Bone marrow smear — 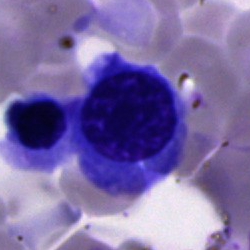

Q: What cell is this?
A: A nucleated red cell.